Bone marrow smear · cell of interest centered in the field: 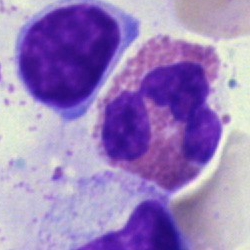
Classification: eosinophilic granulocyte.